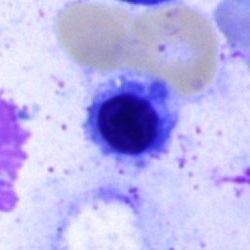
Morphological class: nucleated red cell.